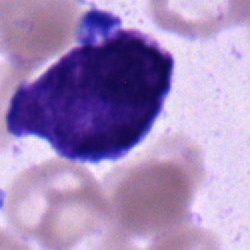

Bone marrow smear showing a blast.